Brightfield, 100× oil-immersion objective; 400×400 px; peripheral blood smear:
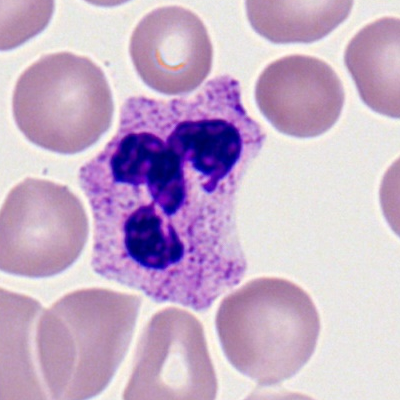

Cell type — neutrophil (segmented).